Field centered on one cell. Bone marrow aspirate smear. Pappenheim-stained: 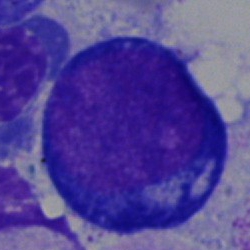
Cell at the center identified as a pronormoblast.